Bone marrow smear: 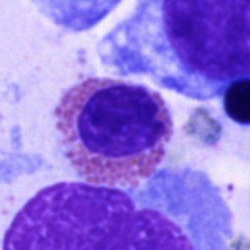
{"cell_type": "eosinophilic granulocyte"}